Bone marrow smear.
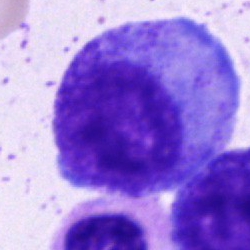

The cell is promyelocyte.